Cropped around one cell; bone marrow aspirate smear: 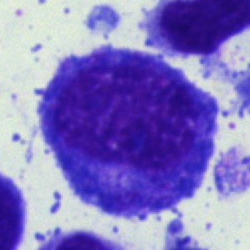Morphology consistent with a normoblast.